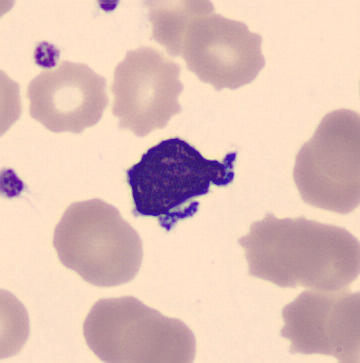

Specimen: peripheral blood film.
Classification: lymphocyte.